Cell of interest centered in the field. 250×250 px. Bone marrow aspirate smear
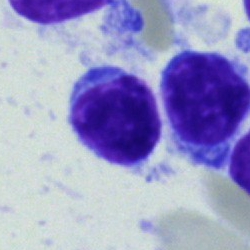

The cell shown is a lymphocyte.